MGG-stained · bone marrow aspirate smear:
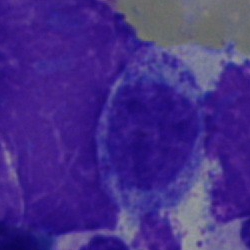Specimen: bone marrow smear.
Classification: myelocyte.
Lineage: myeloid.